Bone marrow aspirate smear — 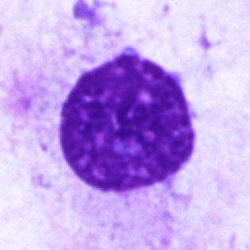The cell shown is an artefact.